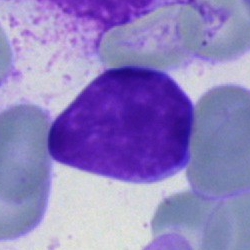 Cell type — blast.